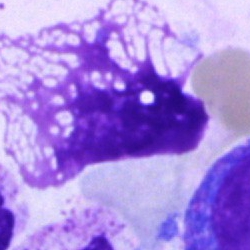
Q: What is shown here?
A: This is an artifact.